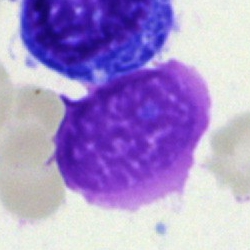The classification is artifact.